Pappenheim-stained · image size 250×250 · bone marrow aspirate smear: 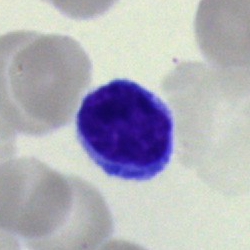A lymphocyte.